Peripheral blood smear; 400×400; field centered on one cell:
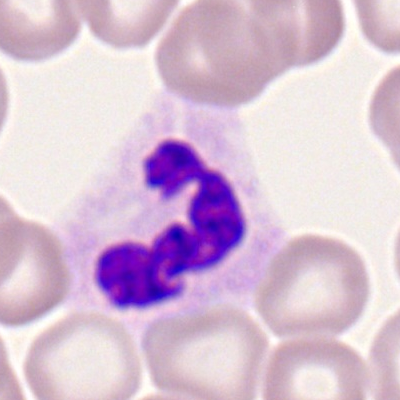The cell shown is a segmented neutrophil.